Bone marrow smear · 40× oil immersion
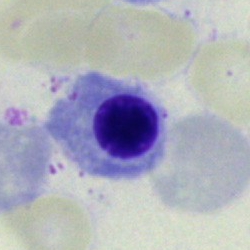Impression — nucleated red blood cell.